Bone marrow aspirate smear.
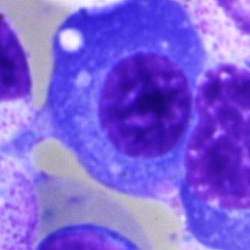

Impression — plasmacyte.